Bone marrow aspirate smear; cell of interest centered in the field; 250×250 px — 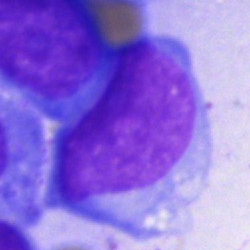 Cell type: blast.